Bone marrow smear. Image size 250×250 — 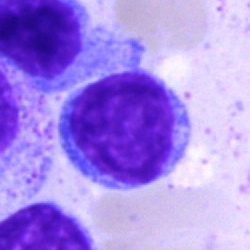
Morphological class: lymphocyte.